Peripheral blood film — 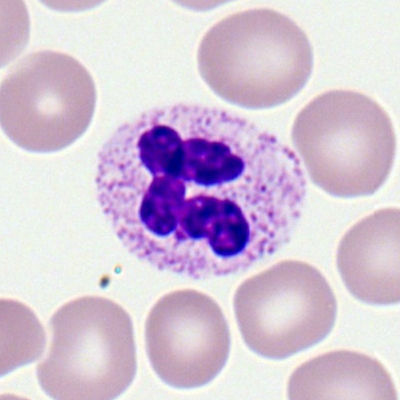Impression — segmented neutrophil.